Bone marrow smear
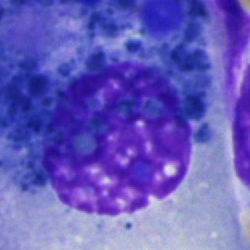Morphology — artifact.